Bone marrow smear · May-Grünwald-Giemsa/Pappenheim stain:
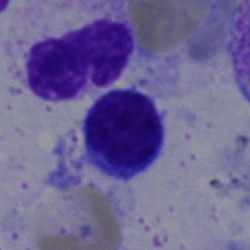 Cell at the center identified as a lymphocyte.